Bone marrow smear — 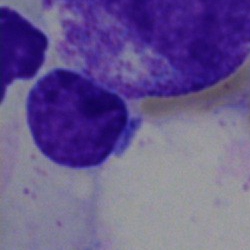

Morphology consistent with a lymphocyte.